40× objective, oil immersion. Image size 250×250. Bone marrow aspirate smear
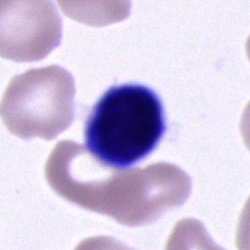
Q: What is shown here?
A: It is a lymphocyte.